Bone marrow aspirate smear — 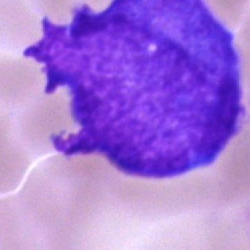
Q: What is shown here?
A: This is a blast cell.